Bone marrow aspirate smear.
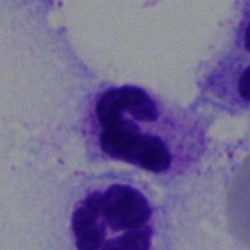 Classification = polymorphonuclear neutrophil.